Bone marrow aspirate smear
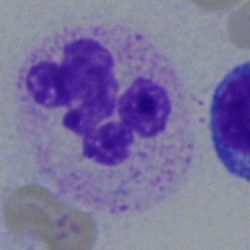 Q: What is the morphological classification of this cell?
A: Polymorphonuclear neutrophil.